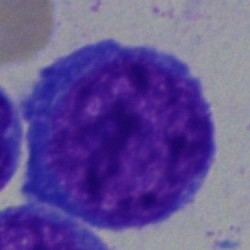 Blast.